Bone marrow aspirate smear; 250×250 px:
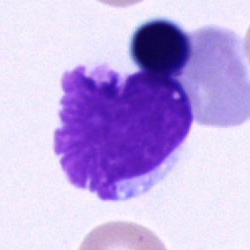 Artifact.